Image size 250×250. Bone marrow smear: 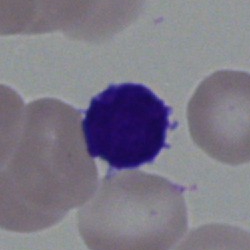 The cell shown is a lymphocyte.